Bone marrow aspirate smear · May-Grünwald-Giemsa stain:
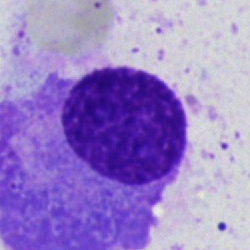

Morphological class = plasma cell.